Bone marrow smear · May-Grünwald-Giemsa/Pappenheim stain:
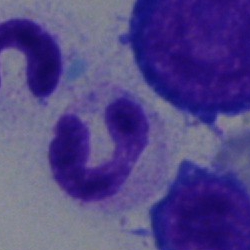A polymorphonuclear neutrophil.